M8 digital microscope (Precipoint), 100× oil immersion · Romanowsky-type stain · peripheral blood film:
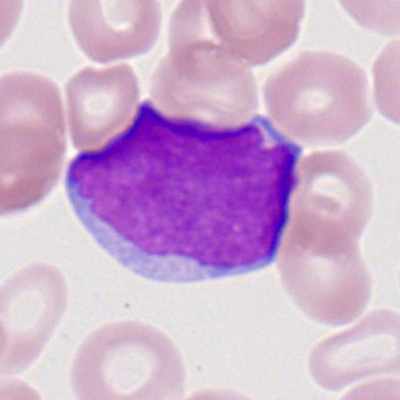Morphology — myeloblast.